Bone marrow smear. Field centered on one cell — 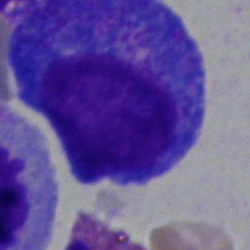The classification is promyelocyte.